Field centered on one cell. Bone marrow aspirate smear: 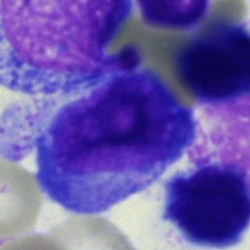
This is a blast.